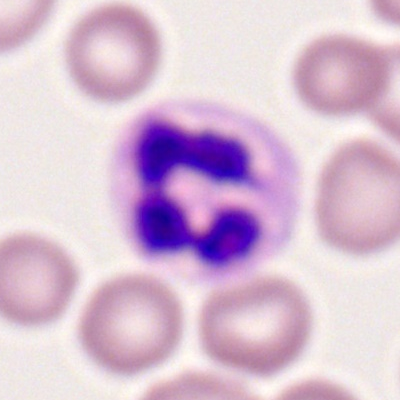
Showing a neutrophil (segmented).